Single-cell crop · bone marrow smear: 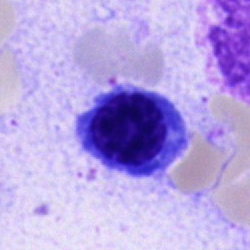 Cell = erythroblast.